Bone marrow smear
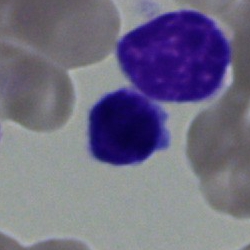 The classification is lymphocyte.